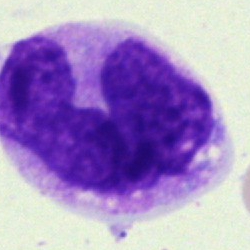Q: What is the morphological classification of this cell?
A: Monocyte.